Field centered on one cell; bone marrow aspirate smear; May-Grünwald-Giemsa stain:
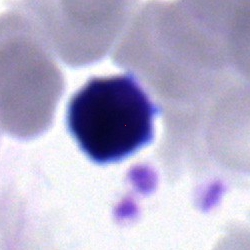
The cell shown is a lymphocyte.